40× oil immersion; bone marrow aspirate smear; 250×250 px: 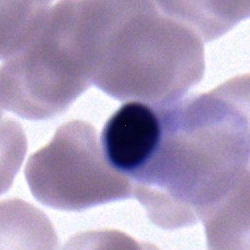
{"cell_type": "normoblast"}